Pappenheim-stained · bone marrow aspirate smear
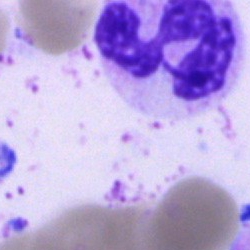

A neutrophil (segmented).